Peripheral blood smear — 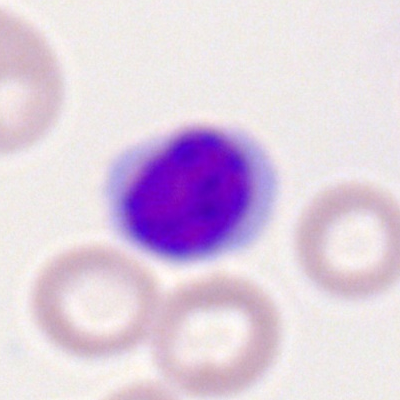 The morphological class is typical lymphocyte.